Bone marrow smear: 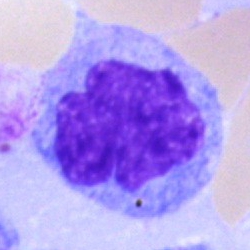Q: Identify the cell.
A: This is a monocyte.